Bone marrow smear:
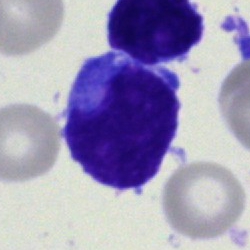Specimen: bone marrow smear.
Cell type: blast.